40× oil immersion. Bone marrow aspirate smear. MGG-stained:
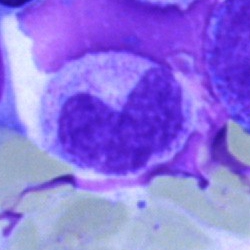 Morphology — stab cell.